Brightfield, 40× oil-immersion objective; 250×250 px; bone marrow aspirate smear:
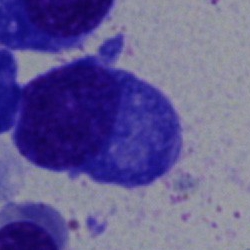

Specimen: bone marrow aspirate smear.
Classification: plasma cell.
Lineage: lymphoid.